250 by 250 pixels; bone marrow smear — 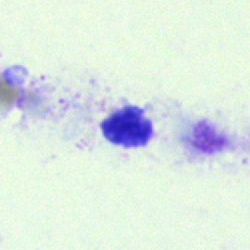

Cell type: artifact.